Bone marrow smear:
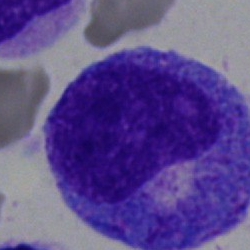
Q: What is the morphological classification of this cell?
A: It is a promyelocyte.